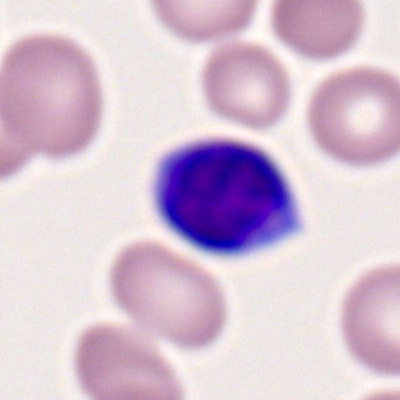
Peripheral blood film, cell at the center — lymphocyte.